Bone marrow smear
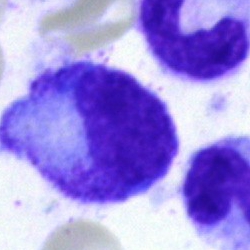Classification: progranulocyte.